Bone marrow aspirate smear — 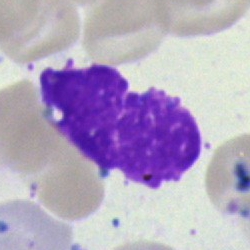 Specimen: bone marrow aspirate smear.
Cell type: artifact.